Bone marrow aspirate smear:
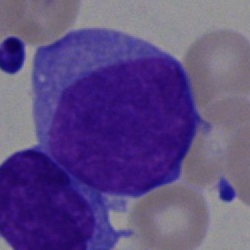

Impression → blast.